Bone marrow smear; May-Grünwald-Giemsa/Pappenheim stain
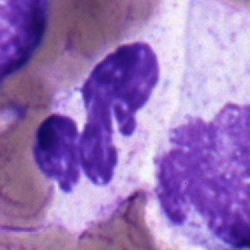Q: What is the morphological classification of this cell?
A: This is a polymorphonuclear neutrophil.